Bone marrow smear; 40× objective, oil immersion:
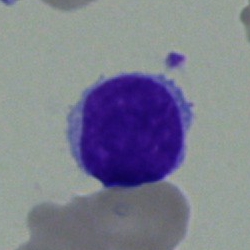

Lymphocyte.